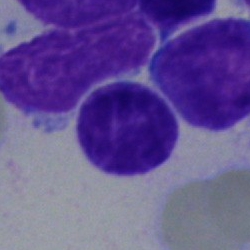
Bone marrow smear showing a blast cell.